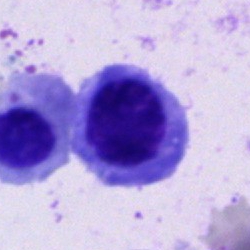
Q: What is shown here?
A: This is a nucleated red cell.